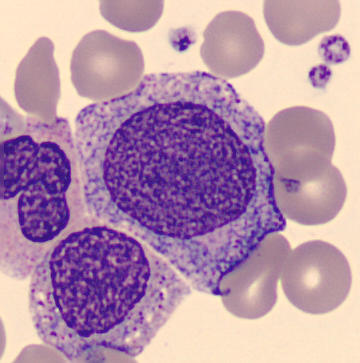{"cell_type": "promyelocyte", "lineage": "myeloid"}